Bone marrow aspirate smear — 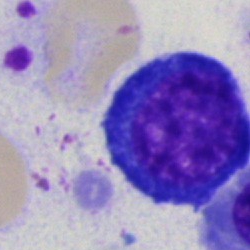Classification — erythroblast.